40× oil immersion · bone marrow aspirate smear.
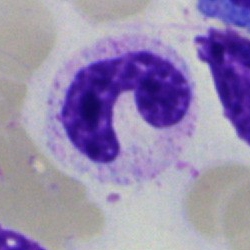

The cell shown is a neutrophil (band).